Bone marrow aspirate smear
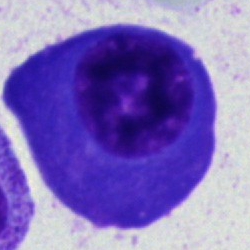Q: What is the morphological classification of this cell?
A: Plasmacyte.